Bone marrow aspirate smear; image size 250×250 — 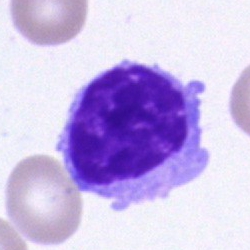

Q: What is the morphological classification of this cell?
A: It is a lymphocyte.